Bone marrow aspirate smear
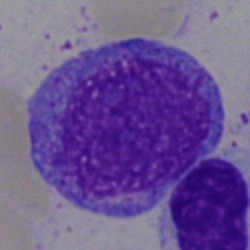This is a progranulocyte.